Bone marrow aspirate smear; single-cell crop.
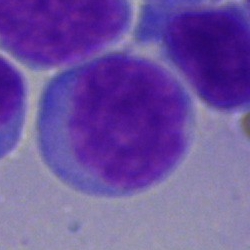
Showing a blast.